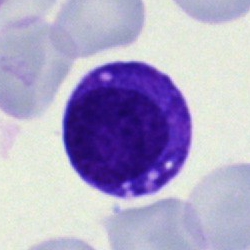
Normoblast.